Bone marrow aspirate smear. 250×250 px
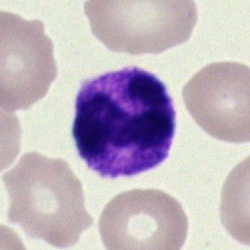
Q: What is shown here?
A: Polymorphonuclear neutrophil.